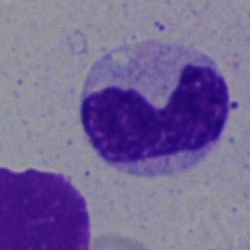

{"cell_type": "band-form neutrophil", "lineage": "myeloid"}